40× objective, oil immersion · bone marrow aspirate smear.
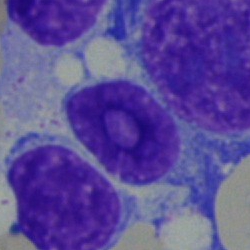

Showing a lymphocyte.